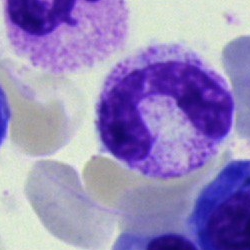Stab cell.